Bone marrow aspirate smear
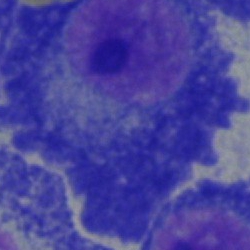Plasmacyte.